Bone marrow smear — 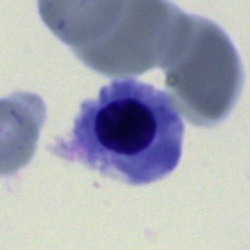

Specimen: bone marrow aspirate smear.
Morphological class: nucleated red cell.
Lineage: erythroid.